Bone marrow smear.
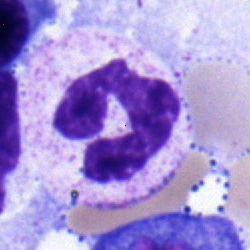 Specimen: bone marrow smear.
Morphological class: segmented neutrophil.